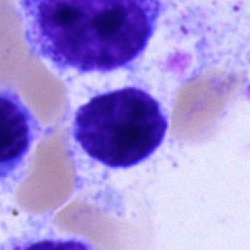

A lymphocyte.